Bone marrow aspirate smear.
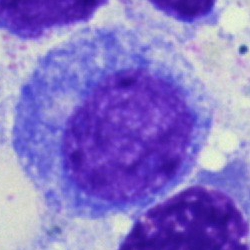The cell is progranulocyte.